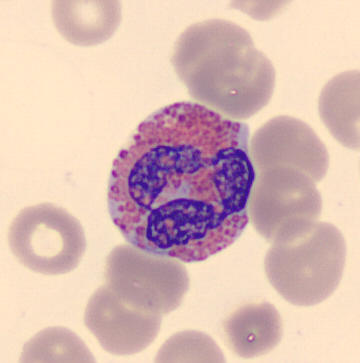

An eosinophil.
Peripheral blood film · single-cell crop.